Field centered on one cell. 250×250. Bone marrow smear
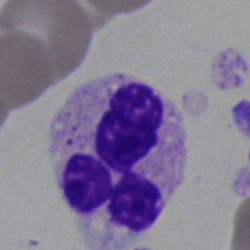

A polymorphonuclear neutrophil.